Bone marrow aspirate smear:
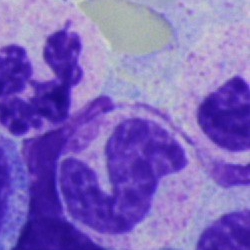
Specimen: bone marrow smear.
Cell type: stab cell.
Lineage: myeloid.